Image size 250×250. Bone marrow smear
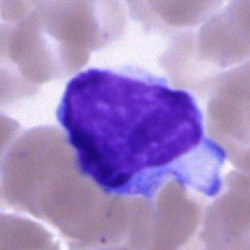

{"cell_type": "lymphocyte"}